Bone marrow smear — 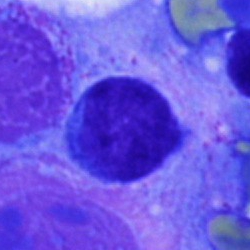
Cell = plasma cell.